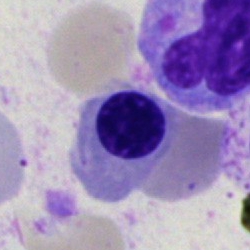
Impression — normoblast.